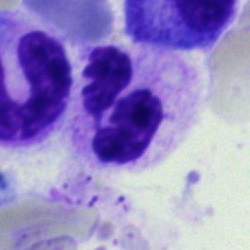
{"cell_type": "polymorphonuclear neutrophil"}